Field centered on one cell · bone marrow smear: 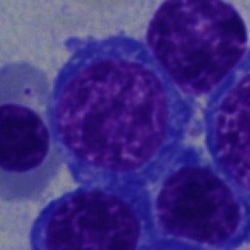The cell shown is an erythroblast.